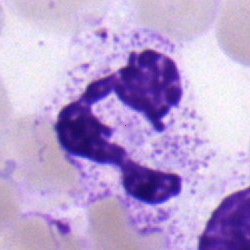 Q: Which cell type is shown here?
A: A polymorphonuclear neutrophil.